Cell of interest centered in the field · bone marrow smear:
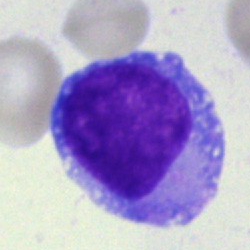This is a blast cell.